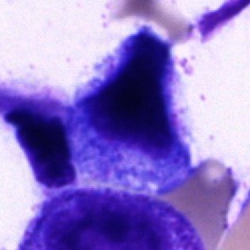
Specimen: bone marrow smear.
Cell: artifact.